Bone marrow smear: 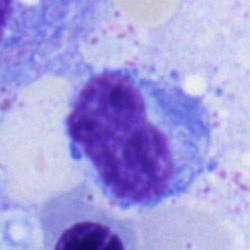 Morphological class — lymphocyte.